Peripheral blood smear
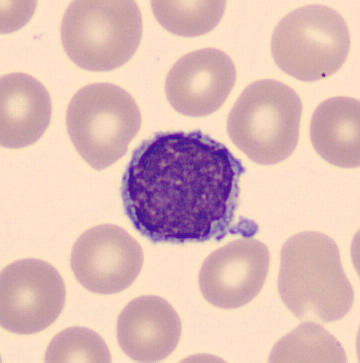Lymphocyte.